Peripheral blood smear — 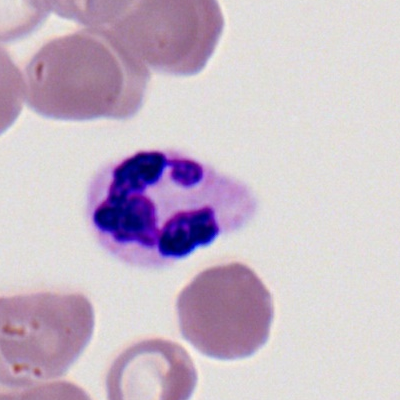This is a segmented neutrophil.